Bone marrow aspirate smear.
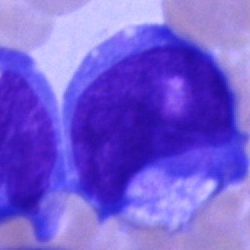 A blast.